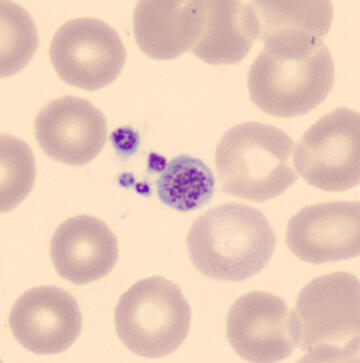A platelet.